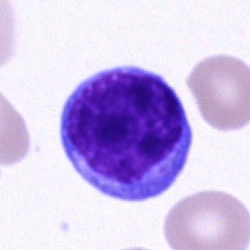 Classification — lymphocyte.